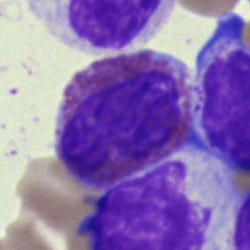Classification — eosinophil.